Peripheral blood film
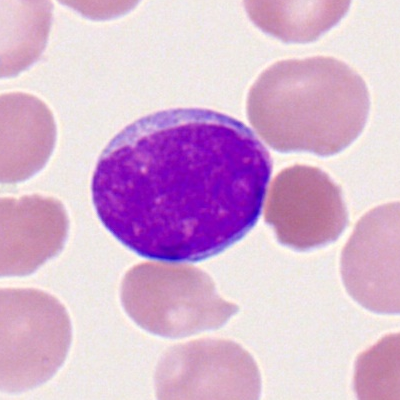 Morphology → myeloid blast.